Image size 250×250. Bone marrow smear:
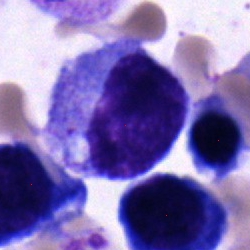

Impression — monocyte.